Bone marrow aspirate smear
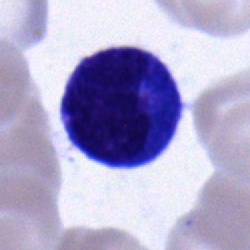 {"cell_type": "lymphocyte", "lineage": "lymphoid"}